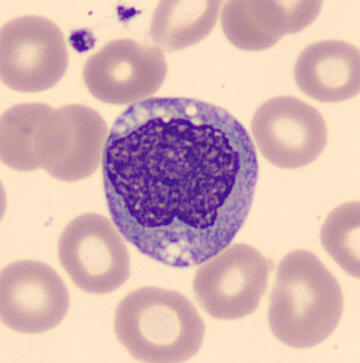
{"cell_type": "monocyte", "lineage": "myeloid"}